Bone marrow smear
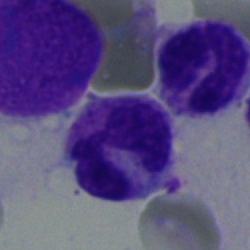Cell — polymorphonuclear neutrophil.